Bone marrow smear. Brightfield, 40× oil-immersion objective — 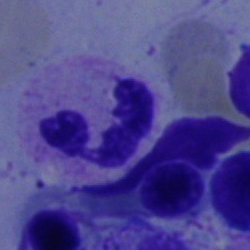Morphological class = polymorphonuclear neutrophil.